Bone marrow smear — 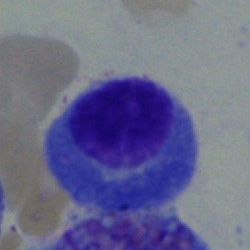

Impression → plasmacyte.